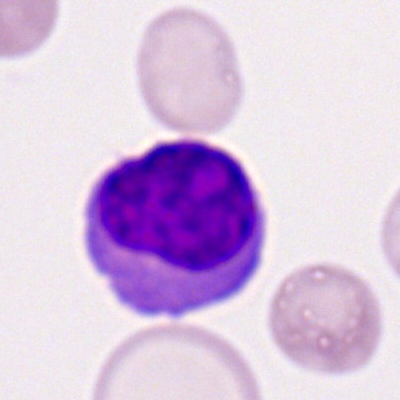 Cell at the center identified as a lymphocyte.